Bone marrow aspirate smear:
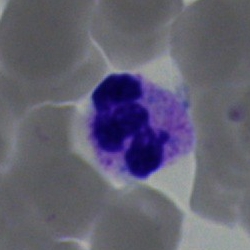

Specimen: bone marrow aspirate smear.
Cell: neutrophil (segmented).